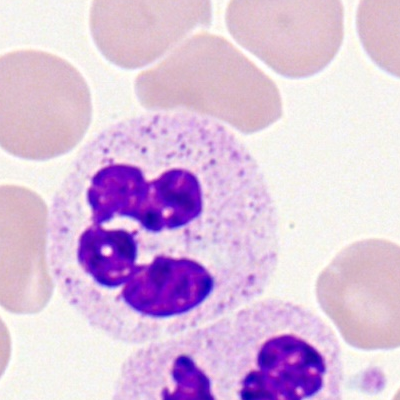
The cell shown is a segmented neutrophil.